250×250 px; bone marrow aspirate smear; brightfield, 40× oil-immersion objective
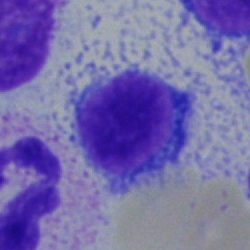
Morphology consistent with a lymphocyte.